Bone marrow aspirate smear
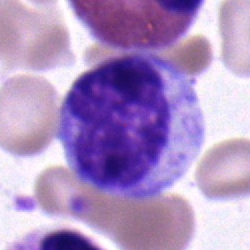Q: What type of cell is this?
A: Metamyelocyte.